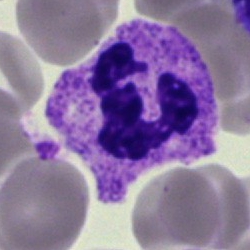Cell at the center identified as a polymorphonuclear neutrophil.